Bone marrow aspirate smear — 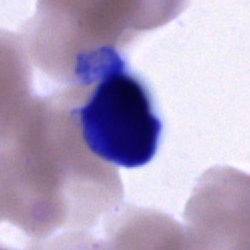 Unidentifiable cell.